Bone marrow smear · Pappenheim-stained
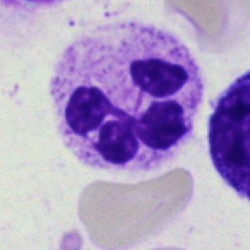

Cell — polymorphonuclear neutrophil.